Bone marrow smear; cell of interest centered in the field — 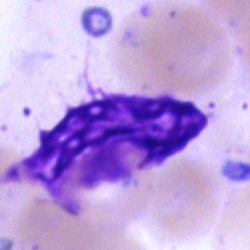The cell shown is an artifact.